Bone marrow smear:
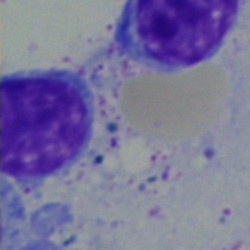
Lymphocyte.